250×250 px; bone marrow aspirate smear.
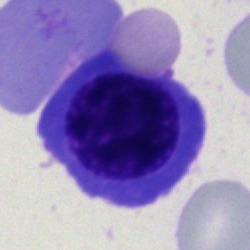
Q: What cell is this?
A: A normoblast.